Bone marrow smear:
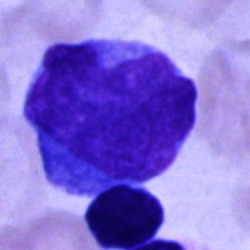

Specimen: bone marrow smear.
Classification: blast.